Bone marrow aspirate smear. 250×250
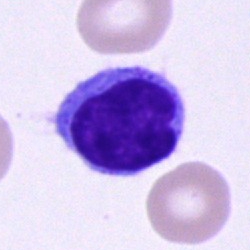 Morphology — lymphocyte.